Peripheral blood smear. Romanowsky stain. Single-cell crop.
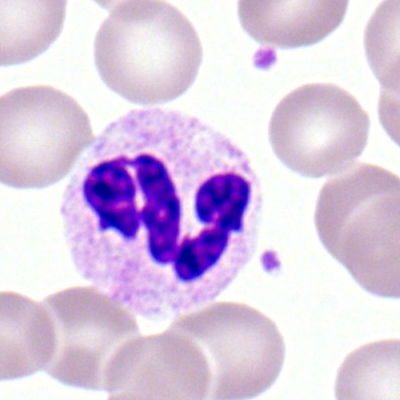

Showing a neutrophil (segmented).